250×250; bone marrow aspirate smear; Pappenheim-stained
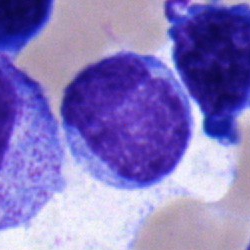 Morphological class: blast cell.